Bone marrow aspirate smear:
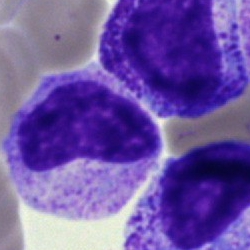Q: Identify the cell.
A: Metamyelocyte.